Bone marrow aspirate smear. 250 by 250 pixels — 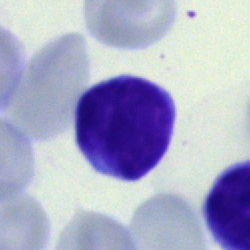 Showing a lymphocyte.